40× objective, oil immersion; bone marrow aspirate smear
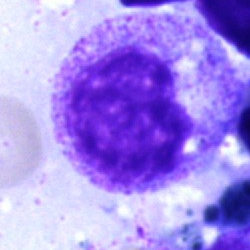

The cell type is progranulocyte.